Bone marrow smear
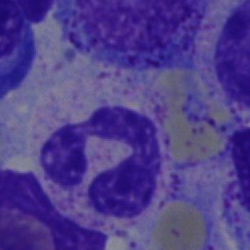Morphological class: neutrophil (segmented).